Bone marrow aspirate smear — 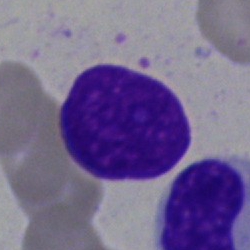

The cell type is artifact.